Bone marrow smear.
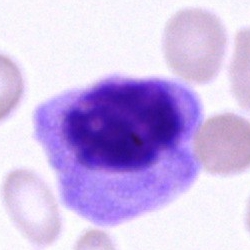 Cell: unidentifiable cell.